Bone marrow aspirate smear · MGG-stained — 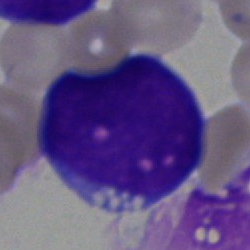Blast.